Pappenheim-stained · bone marrow aspirate smear: 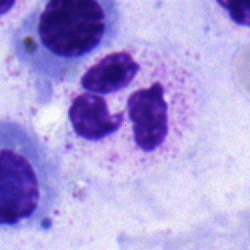

Morphology consistent with a neutrophil (segmented).